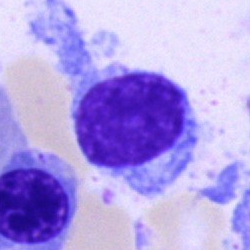 Q: What is the morphological classification of this cell?
A: Lymphocyte.